Bone marrow smear; 250×250 px; MGG-stained — 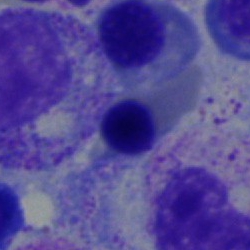 Showing a nucleated red blood cell.